Bone marrow smear
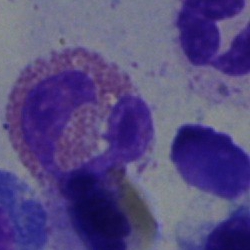
Q: What is the morphological classification of this cell?
A: This is an eosinophil.